Cell of interest centered in the field · bone marrow aspirate smear: 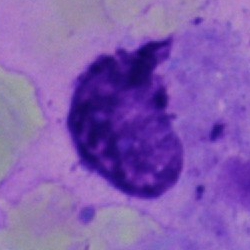 The cell shown is an artefact.